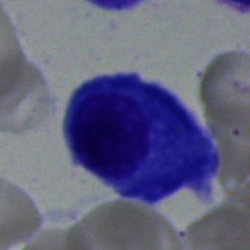
Q: What is shown here?
A: Plasmacyte.